Bone marrow aspirate smear — 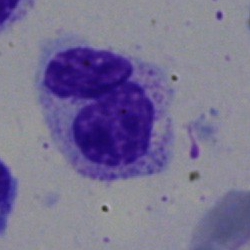 Q: Identify the cell.
A: It is a segmented neutrophil.